Cell of interest centered in the field. 250×250. Bone marrow smear:
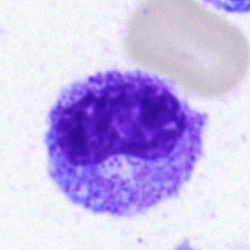
Metamyelocyte.